Bone marrow aspirate smear: 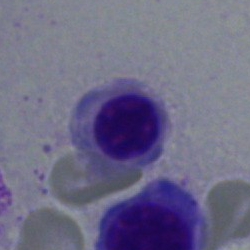
Q: Identify the cell.
A: Nucleated red blood cell.